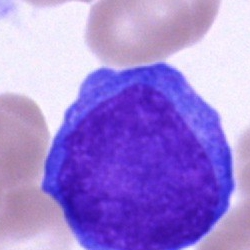
The cell type is blast.